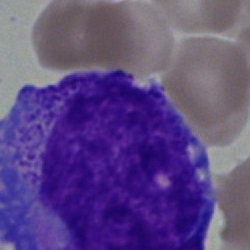

The morphological class is progranulocyte.